Bone marrow smear
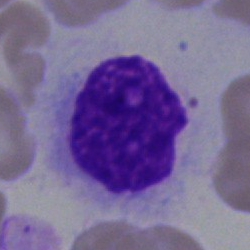Specimen: bone marrow smear.
Classification: hairy cell.